Cropped around one cell. Bone marrow smear. 250×250 px:
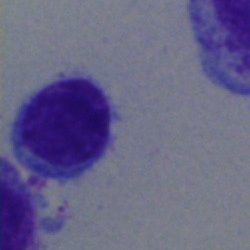

{"cell_type": "lymphocyte"}